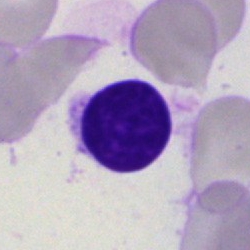
Morphology — lymphocyte.